Bone marrow aspirate smear · single-cell crop — 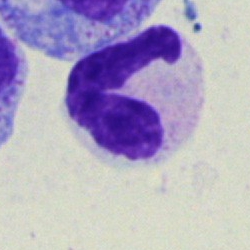 Cell type — neutrophil (band).